Bone marrow smear: 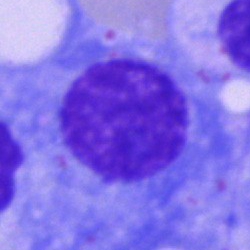The cell shown is a plasmacyte.